Cropped around one cell. Bone marrow smear
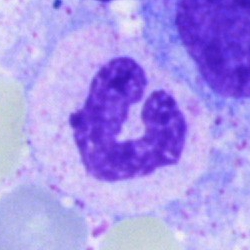
Classification — segmented neutrophil.